Bone marrow aspirate smear. MGG-stained:
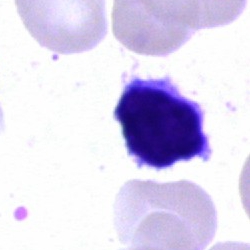 Q: What cell is this?
A: It is a lymphocyte.